Bone marrow smear — 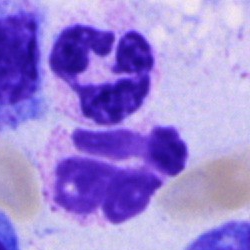

Specimen: bone marrow aspirate smear.
Cell: segmented neutrophil.